Bone marrow smear. May-Grünwald-Giemsa/Pappenheim stain. Brightfield, 40× oil-immersion objective: 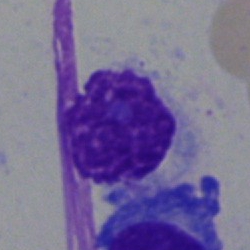Classification — artefact.